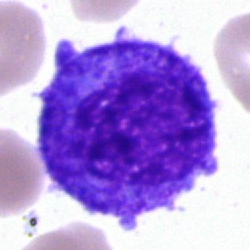 Specimen: bone marrow aspirate smear.
Cell type: promyelocyte.